Brightfield microscopy, 40× oil immersion; bone marrow aspirate smear: 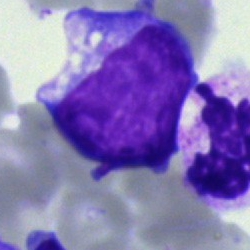 Cell = blast.